Bone marrow smear:
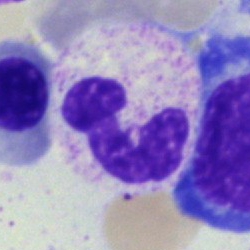
The cell shown is a segmented neutrophil.